Bone marrow smear
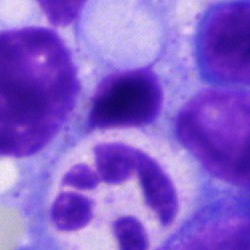Specimen: bone marrow aspirate smear.
Classification: polymorphonuclear neutrophil.